Cropped around one cell. Brightfield, 40× oil-immersion objective. Bone marrow smear — 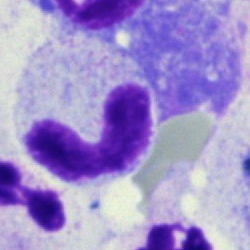
Cell at the center identified as a band neutrophil.